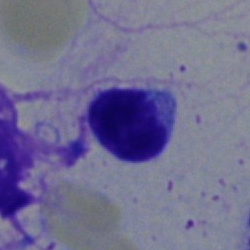

Q: What cell is this?
A: A lymphocyte.